MGG-stained. Bone marrow smear. 250×250 px.
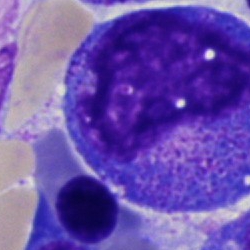Q: What type of cell is this?
A: Progranulocyte.